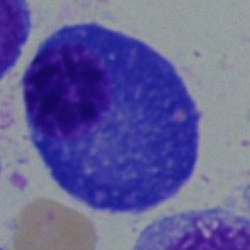Bone marrow aspirate smear, cell at the center — plasmacyte.